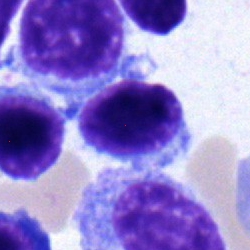

Cell: lymphocyte.